Bone marrow aspirate smear: 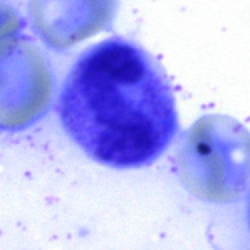

A neutrophil (segmented).